Bone marrow smear:
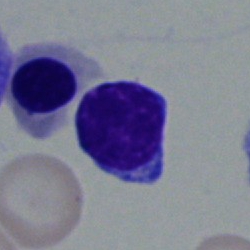

Impression → lymphocyte.